May-Grünwald-Giemsa/Pappenheim stain. Field centered on one cell. Bone marrow smear: 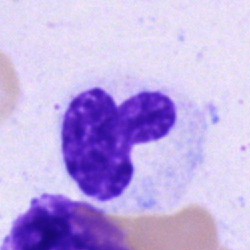

Cell at the center identified as a polymorphonuclear neutrophil.